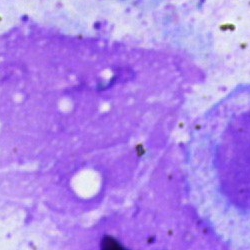 Morphological class = artifact.